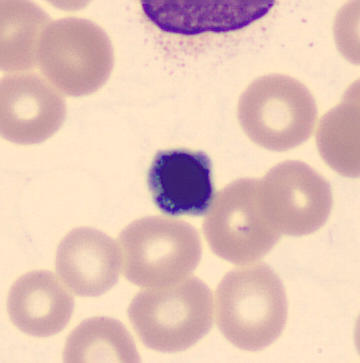

Peripheral blood film. May Grünwald-Giemsa stain. CellaVision DM96.

Q: What is the morphological classification of this cell?
A: A normoblast.